Bone marrow smear:
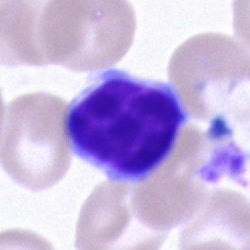This is a lymphocyte.